Bone marrow aspirate smear: 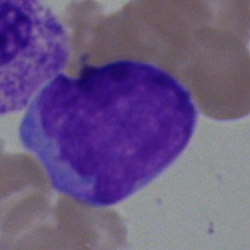Cell: blast cell.